Single-cell crop. Bone marrow smear
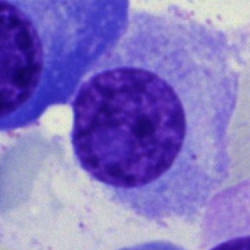

Morphological class — plasmacyte.